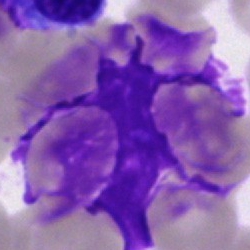
Morphology → artifact.